Bone marrow aspirate smear · MGG-stained: 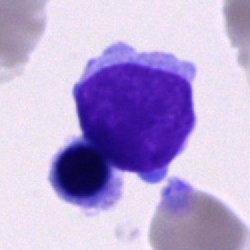
A blast cell.